Bone marrow smear
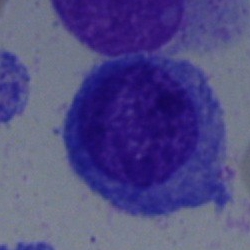
Q: What cell is this?
A: A blast.